Field centered on one cell. Bone marrow aspirate smear
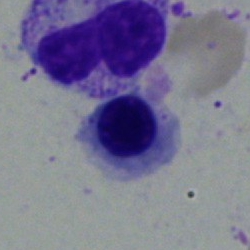 Cell type — nucleated red blood cell.